Peripheral blood smear — 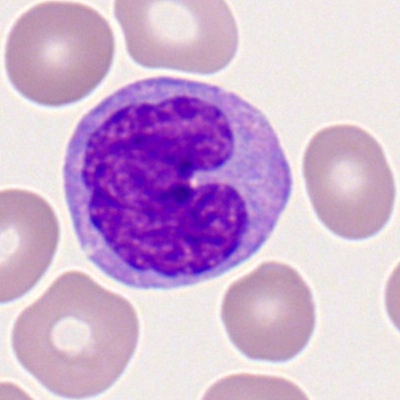

The cell shown is a monocyte.